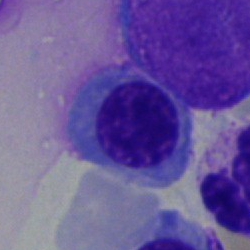
Cell — nucleated red blood cell.